Peripheral blood film · 100× oil immersion
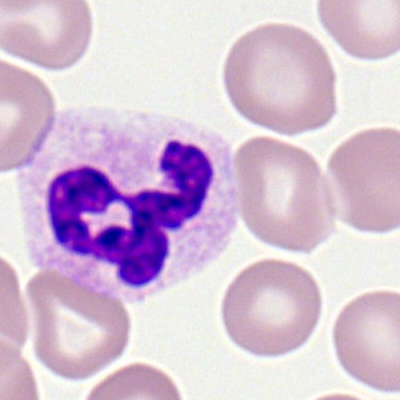 Q: What type of cell is this?
A: It is a neutrophil (segmented).